Bone marrow aspirate smear:
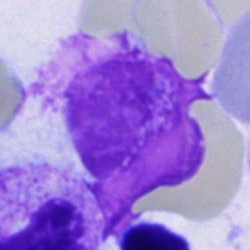 Artefact.